250 by 250 pixels; field centered on one cell; bone marrow aspirate smear:
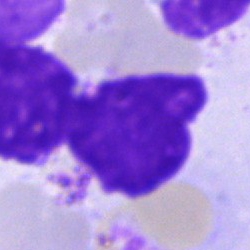

Showing an artefact.